Bone marrow aspirate smear — 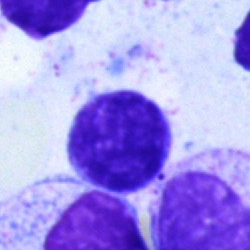
Morphology — lymphocyte.